Bone marrow smear. MGG-stained. 250 by 250 pixels:
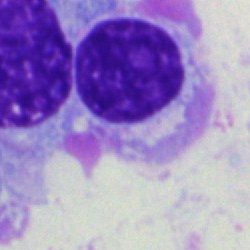
The cell type is plasma cell.